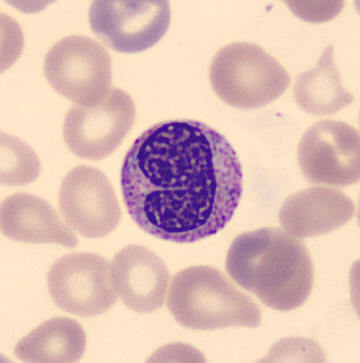
Image: Imaged on a CellaVision DM96 analyser · peripheral blood smear · MGG-stained. Morphology consistent with a metamyelocyte.